Bone marrow smear: 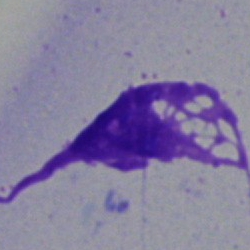This is an artefact.